Single-cell crop · bone marrow aspirate smear: 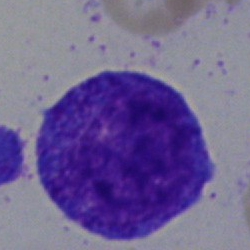
Q: What is shown here?
A: It is a progranulocyte.